Brightfield, 40× oil-immersion objective; bone marrow smear: 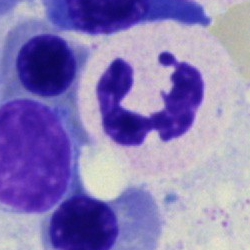 Q: What is the morphological classification of this cell?
A: This is a neutrophil (segmented).